250 by 250 pixels. Bone marrow smear: 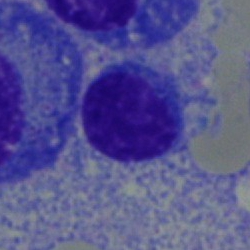
Morphological class — lymphocyte.